Pappenheim-stained; bone marrow aspirate smear — 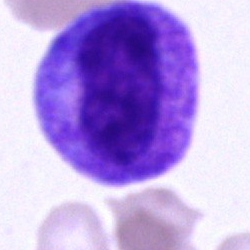

Impression — progranulocyte.